250×250 · bone marrow smear · 40× objective, oil immersion:
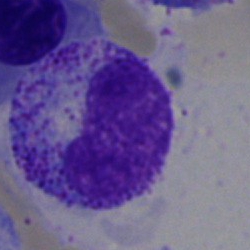 Morphology consistent with a metamyelocyte.